Bone marrow smear
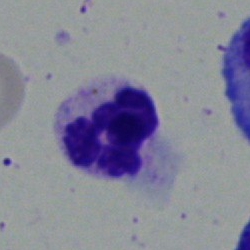

Impression — polymorphonuclear neutrophil.